Bone marrow smear: 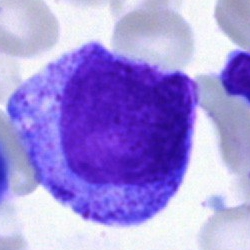Morphology consistent with a progranulocyte.